Peripheral blood film
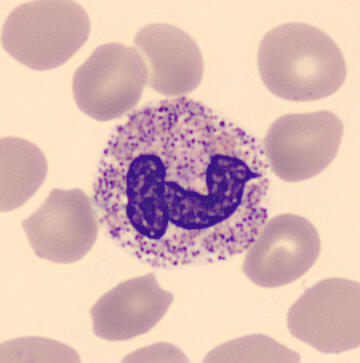 A segmented neutrophil.